Bone marrow aspirate smear.
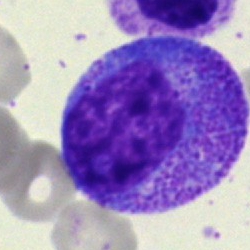Promyelocyte.